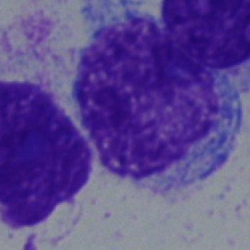 Cell type = blast.